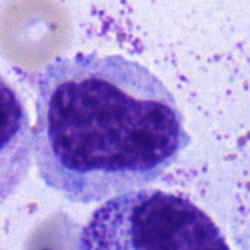 Morphological class: metamyelocyte.